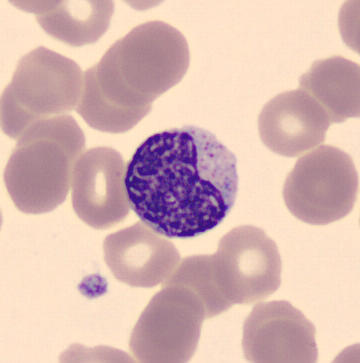The cell shown is a metamyelocyte.